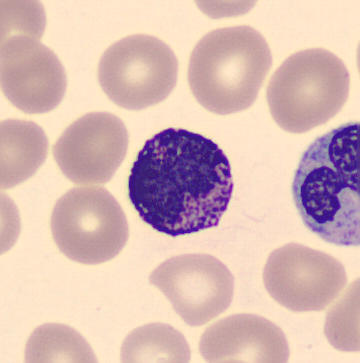Morphological class — basophil.